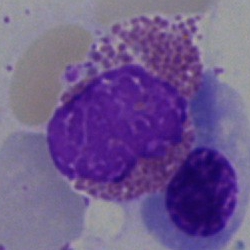 Bone marrow smear showing an eosinophil.